Bone marrow aspirate smear.
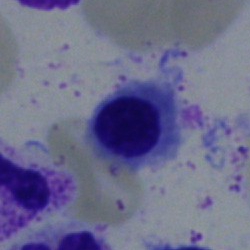

A nucleated red cell.